Bone marrow smear: 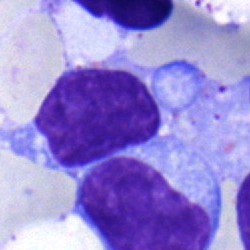
The classification is lymphocyte.